Bone marrow aspirate smear · single-cell crop — 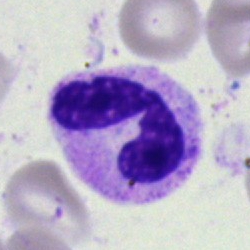 Specimen: bone marrow aspirate smear.
Morphological class: neutrophil (segmented).